Image size 250×250. Bone marrow smear:
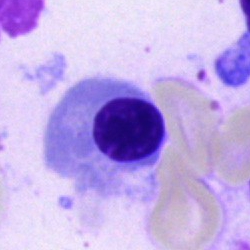

Q: Which cell type is shown here?
A: It is a nucleated red blood cell.